Bone marrow aspirate smear:
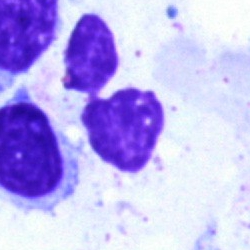 Cell = artefact.